Bone marrow aspirate smear:
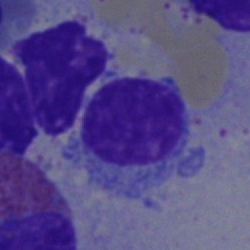{"cell_type": "lymphocyte", "lineage": "lymphoid"}